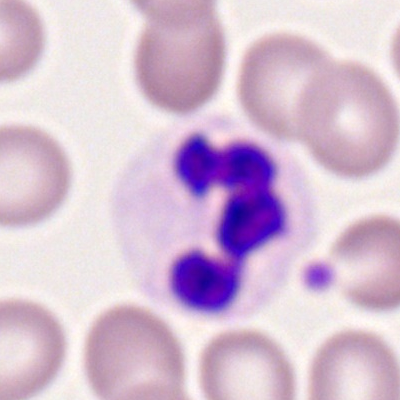 Q: Which cell type is shown here?
A: Neutrophil (segmented).